Peripheral blood smear: 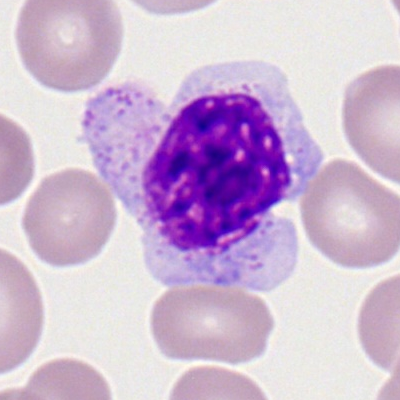The cell shown is a monocyte.